Single-cell crop; 250×250; bone marrow smear — 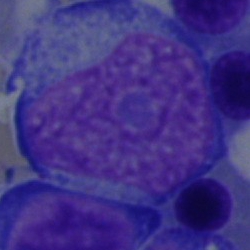
A blast cell.